Peripheral blood smear; single-cell crop; 100× oil immersion, 14.14 px/µm
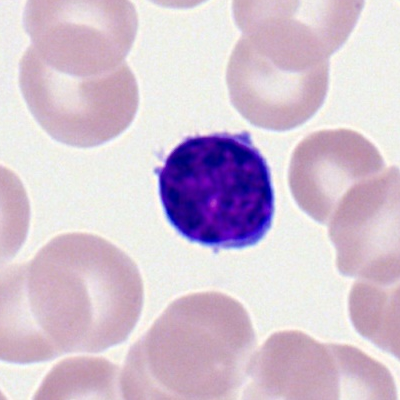Q: Identify the cell.
A: Typical lymphocyte.